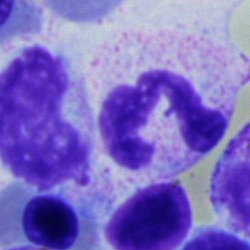
Q: What is the morphological classification of this cell?
A: Polymorphonuclear neutrophil.